Bone marrow smear · 250×250 px: 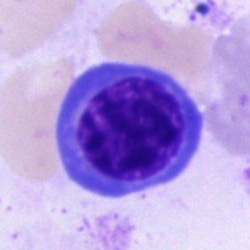
Morphology consistent with a normoblast.